Peripheral blood smear.
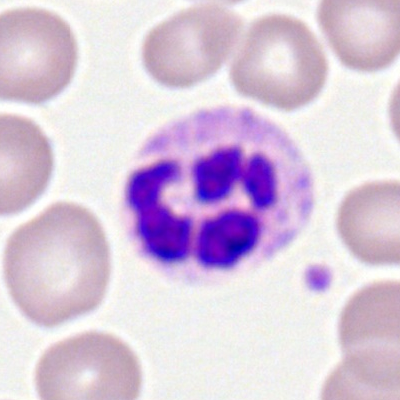
Morphology consistent with a neutrophil (segmented).